Bone marrow smear. Brightfield microscopy, 40× oil immersion.
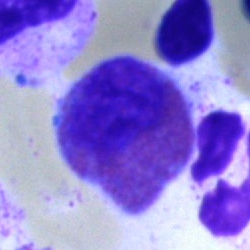 Morphology → eosinophilic granulocyte.